250×250. Bone marrow smear — 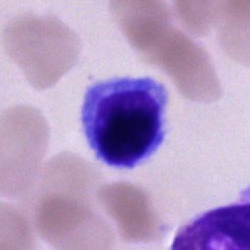This is a lymphocyte.